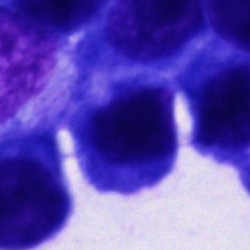
Impression → other cell type.